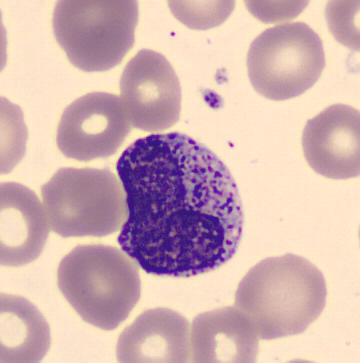
Q: What is shown here?
A: A metamyelocyte.

360×363 px; peripheral blood film; imaged on a CellaVision DM96 analyser.